Bone marrow smear
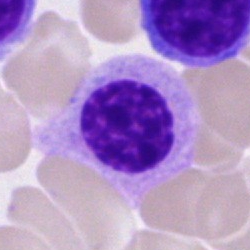

An erythroblast.